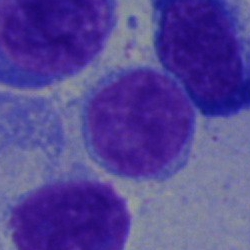
This is a lymphocyte.